Bone marrow aspirate smear — 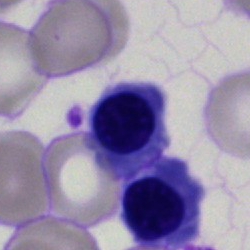Nucleated red blood cell.